Bone marrow aspirate smear — 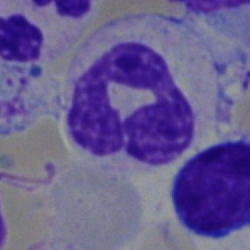 Morphology — neutrophil (segmented).